Bone marrow smear — 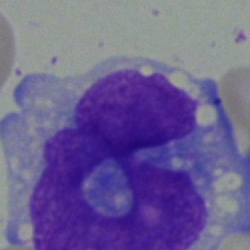 Q: What cell is this?
A: It is a monocyte.